250×250. Bone marrow aspirate smear.
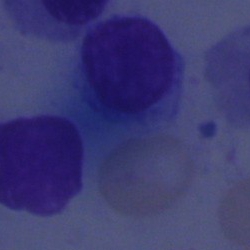

An artifact.